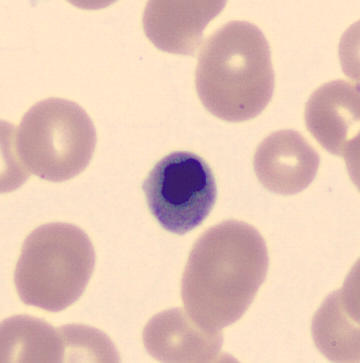

Specimen: peripheral blood film.
Morphological class: nucleated red blood cell.